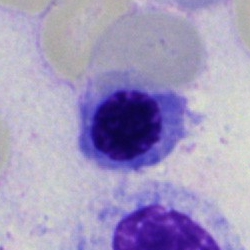 Classification = nucleated red blood cell.